Peripheral blood smear
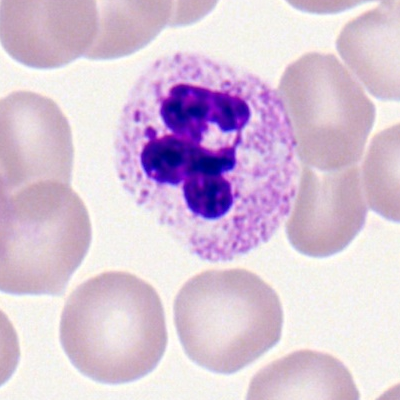

Morphology consistent with a neutrophil (segmented).